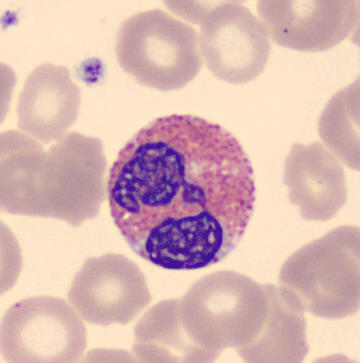 Specimen: peripheral blood smear.
Cell: eosinophilic granulocyte.
Lineage: myeloid. Image: Imaged on a CellaVision DM96 analyser. Cell of interest centered in the field.